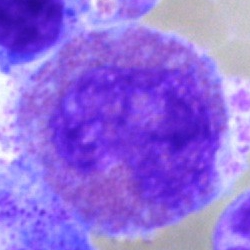 {"cell_type": "eosinophilic granulocyte", "lineage": "myeloid"}